Bone marrow aspirate smear. 250×250 px — 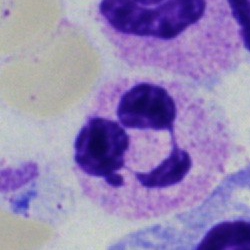

Cell type = segmented neutrophil.